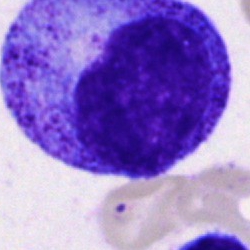{"cell_type": "promyelocyte", "lineage": "myeloid"}